Field centered on one cell · image size 250×250 · bone marrow aspirate smear: 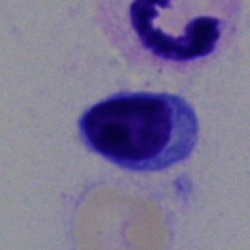 An erythroblast.